Field centered on one cell. Bone marrow aspirate smear:
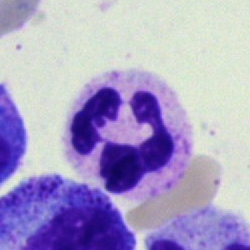 The cell shown is a polymorphonuclear neutrophil.